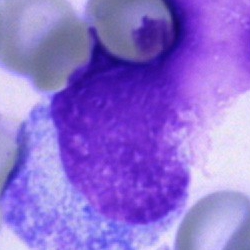
{"cell_type": "artifact"}